Bone marrow smear
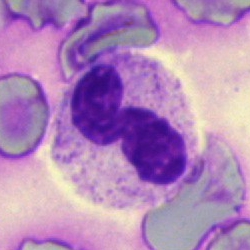

Morphology consistent with a polymorphonuclear neutrophil.